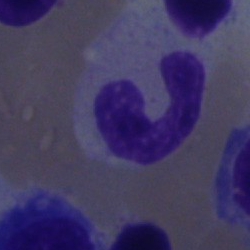Morphology — polymorphonuclear neutrophil.